Peripheral blood film. Romanowsky-stained. Cropped around one cell: 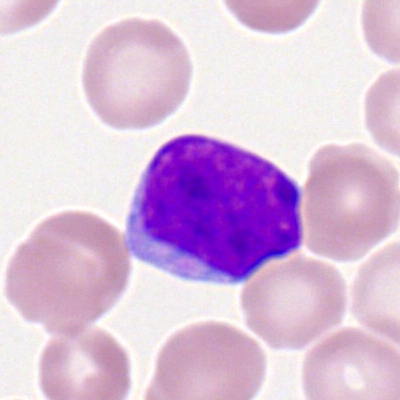

A myeloblast.